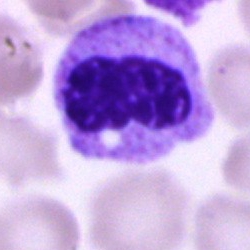Q: Which cell type is shown here?
A: Segmented neutrophil.